Bone marrow aspirate smear. 250×250 px. Pappenheim-stained — 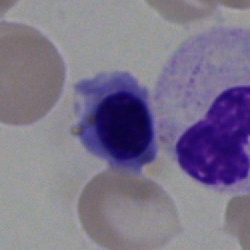 Classification: nucleated red blood cell.